Bone marrow aspirate smear:
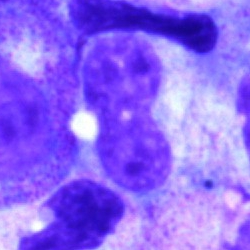
Impression — stab cell.